40× objective, oil immersion · image size 250×250 · bone marrow aspirate smear:
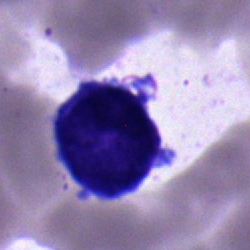

The cell is blast.